Bone marrow aspirate smear:
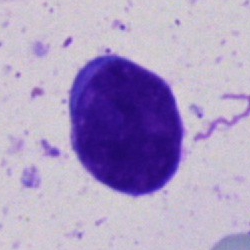
Classification: blast cell.